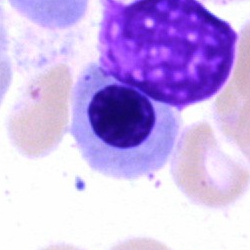
Morphology — erythroblast.